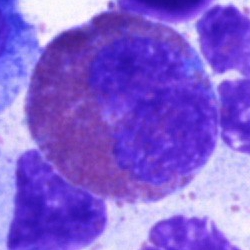Q: Identify the cell.
A: An eosinophilic granulocyte.